400 by 400 pixels. Peripheral blood film.
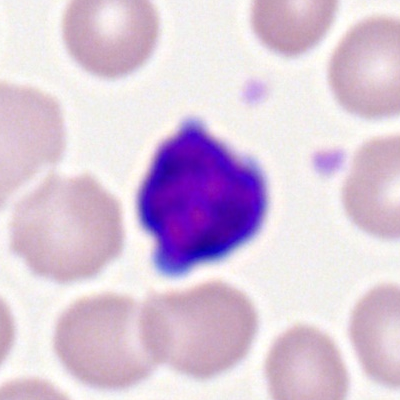This is a lymphocyte.